Bone marrow aspirate smear. May-Grünwald-Giemsa/Pappenheim stain
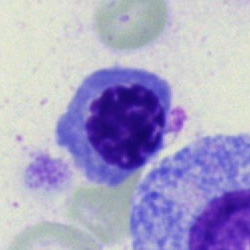

This is a normoblast.